Bone marrow smear; 250×250:
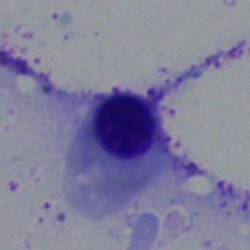

Q: What cell is this?
A: Erythroblast.